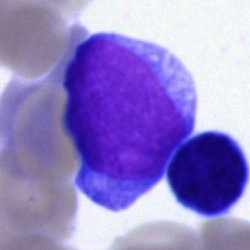 Cell at the center identified as a blast.